Bone marrow smear
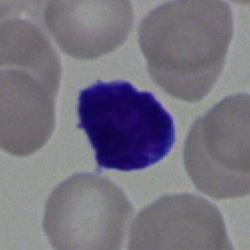 Cell type: lymphocyte.